Bone marrow smear — 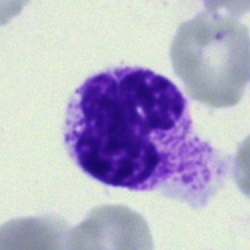Specimen: bone marrow smear.
Cell type: segmented neutrophil.
Lineage: myeloid.